Peripheral blood smear:
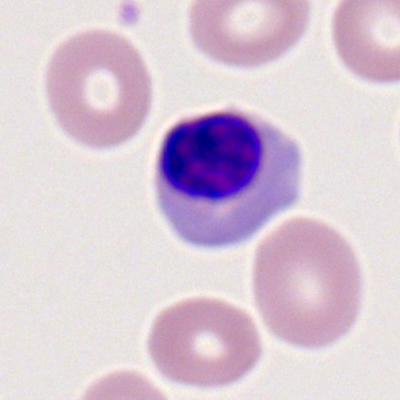

Cell type — lymphocyte.